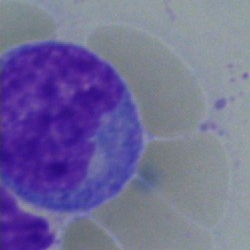

Morphology → blast cell.